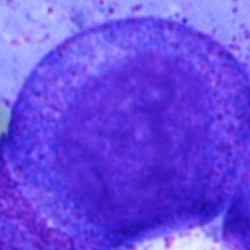Progranulocyte.